Peripheral blood film:
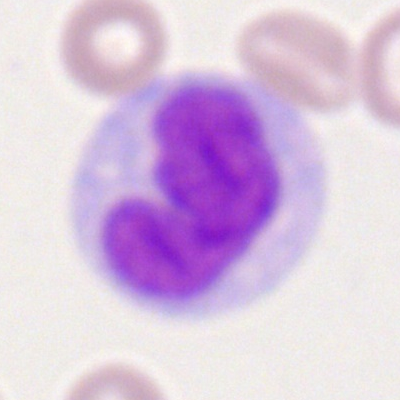
This is a monocyte.